Peripheral blood smear:
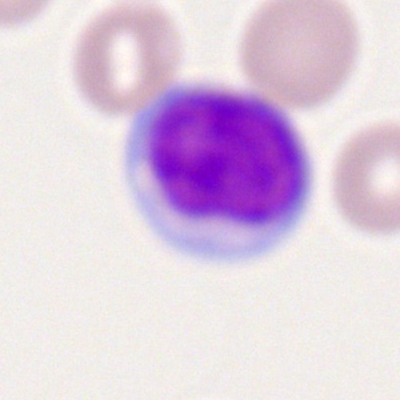 Cell at the center identified as a typical lymphocyte.